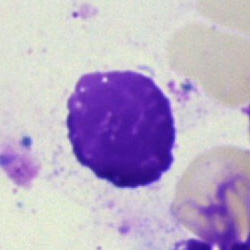 Q: What is shown here?
A: An artifact.